40× oil immersion. 250×250 px. Bone marrow smear: 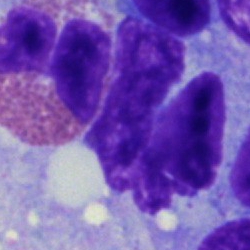 Q: What is shown here?
A: This is an artifact.